Bone marrow smear: 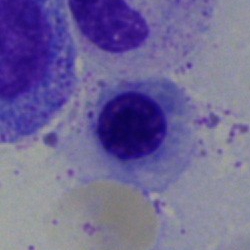{"cell_type": "normoblast"}